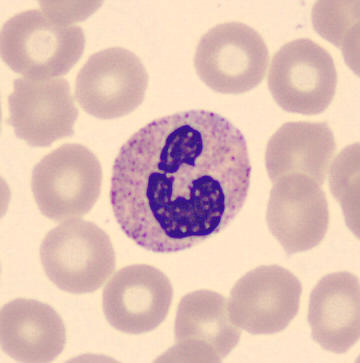
{"cell_type": "neutrophil (segmented)"}